Bone marrow aspirate smear. May-Grünwald-Giemsa stain:
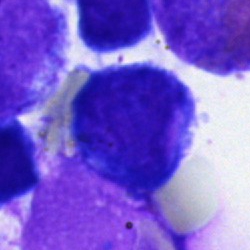 Showing a lymphocyte.